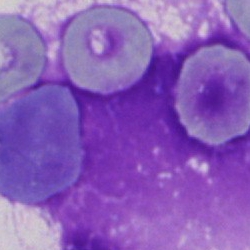 Morphology consistent with an artifact.